May-Grünwald-Giemsa/Pappenheim stain · brightfield microscopy, 40× oil immersion · bone marrow smear
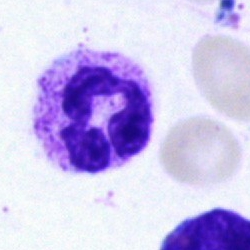

Q: Which cell type is shown here?
A: Polymorphonuclear neutrophil.